Bone marrow aspirate smear
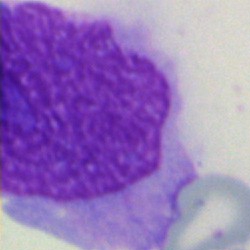
Cell = artefact.